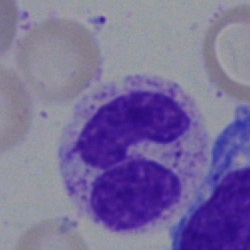
Q: Which cell type is shown here?
A: It is a polymorphonuclear neutrophil.